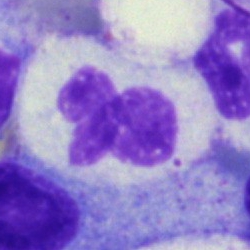{"cell_type": "segmented neutrophil", "lineage": "myeloid"}